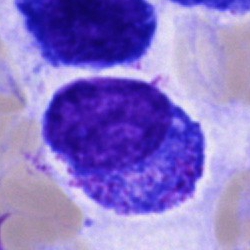Morphological class = promyelocyte.